Bone marrow aspirate smear. 250 by 250 pixels.
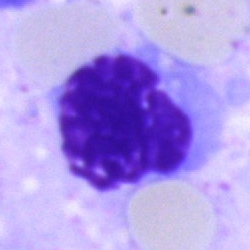Classification — artifact.